Bone marrow smear.
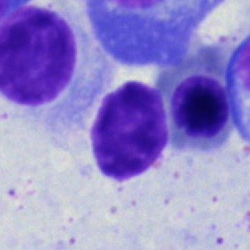
The morphological class is nucleated red blood cell.